Peripheral blood smear; cell of interest centered in the field:
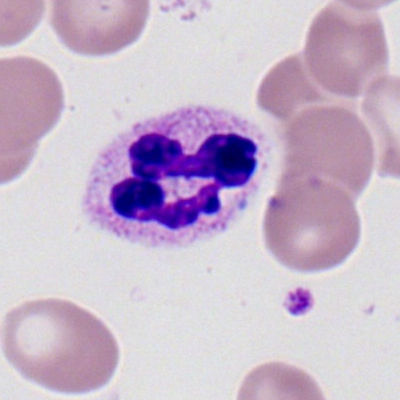 Cell at the center identified as a polymorphonuclear neutrophil.